250×250 px · cell of interest centered in the field · bone marrow smear
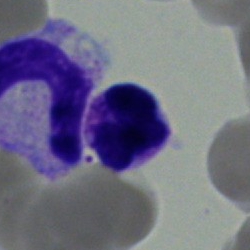
Morphological class = segmented neutrophil.